Cropped around one cell. Bone marrow smear:
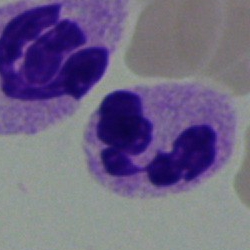Morphology → neutrophil (segmented).